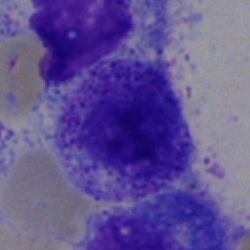

{"cell_type": "myelocyte", "lineage": "myeloid"}